Field centered on one cell; bone marrow smear: 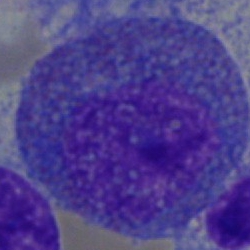 This is an eosinophilic granulocyte.